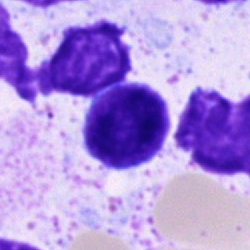Single-cell crop from a bone marrow smear: lymphocyte.